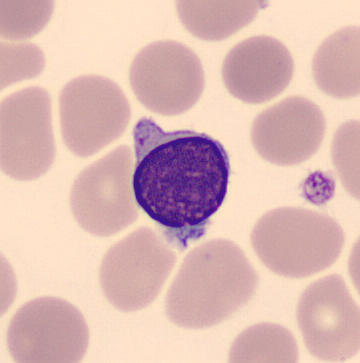
Peripheral blood smear.
Morphology consistent with a lymphocyte.